Bone marrow smear — 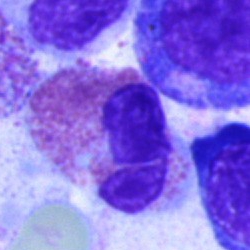

Q: What cell is this?
A: Eosinophilic granulocyte.